Bone marrow aspirate smear
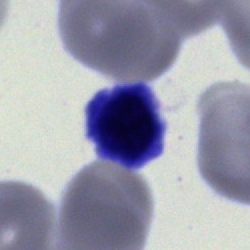 {"cell_type": "erythroblast", "lineage": "erythroid"}